250×250 · brightfield microscopy, 40× oil immersion · bone marrow smear: 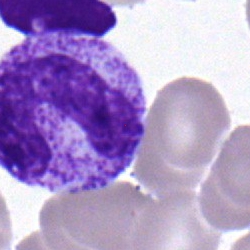

The cell shown is a neutrophil (band).